Bone marrow smear.
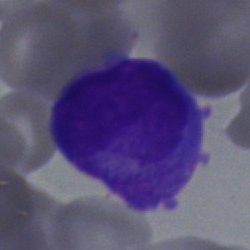
Cell = blast.